May-Grünwald-Giemsa/Pappenheim stain; bone marrow aspirate smear.
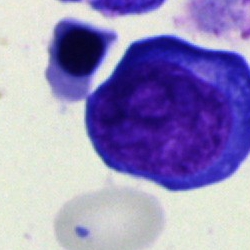Specimen: bone marrow smear.
Cell: normoblast.